Cell of interest centered in the field; bone marrow smear:
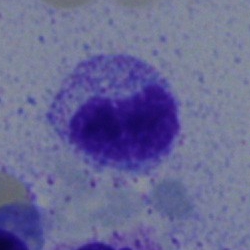Morphology → myelocyte.